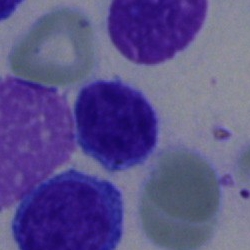

Q: What is the morphological classification of this cell?
A: This is a lymphocyte.